Bone marrow smear; 250×250
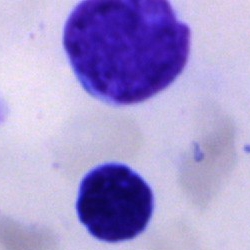
The cell type is unidentifiable cell.